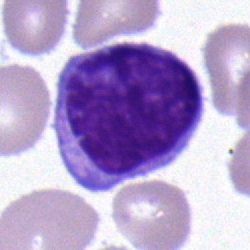
Cell — lymphocyte.